Single-cell crop · bone marrow aspirate smear · Pappenheim-stained: 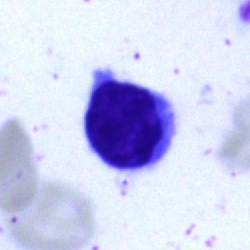 Classification: lymphocyte.